Bone marrow smear.
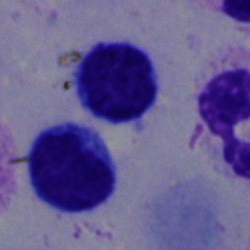 Morphology consistent with a lymphocyte.